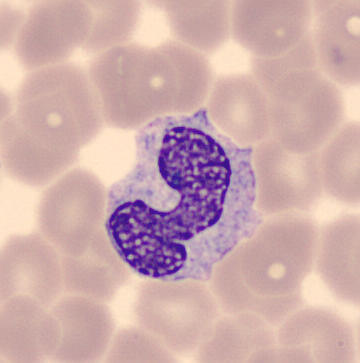Preparation: Image size 360×363; peripheral blood film.
Q: What is shown here?
A: This is a monocyte.